Bone marrow smear
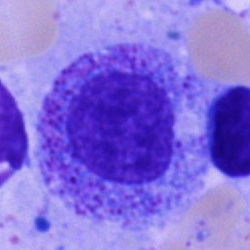 Cell — progranulocyte.